Bone marrow smear:
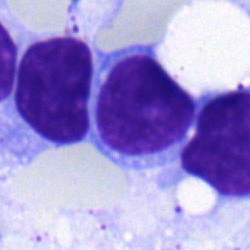
Q: What type of cell is this?
A: Eosinophilic granulocyte.